Bone marrow smear
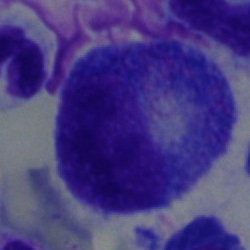 Q: What type of cell is this?
A: A progranulocyte.